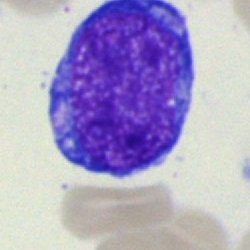Classification = blast cell.